Bone marrow smear — 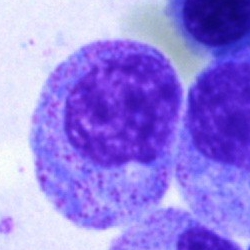
Cell type — myelocyte.